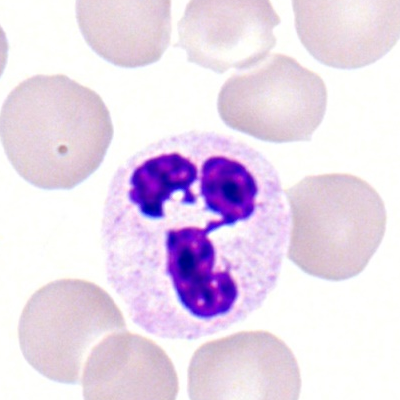 The morphological class is polymorphonuclear neutrophil.